Bone marrow smear; May-Grünwald-Giemsa stain.
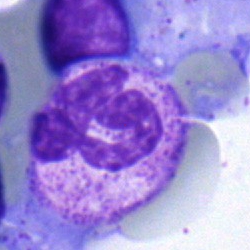
A segmented neutrophil.